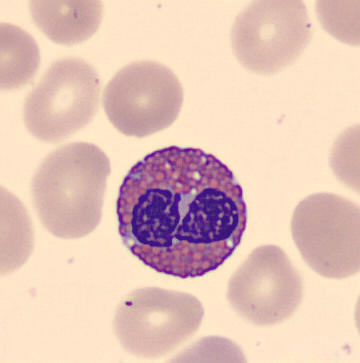Specimen: peripheral blood film.
Classification: eosinophilic granulocyte.
Lineage: myeloid.